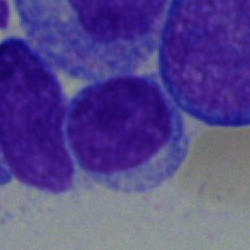Q: What is shown here?
A: A lymphocyte.